Bone marrow aspirate smear; Pappenheim-stained:
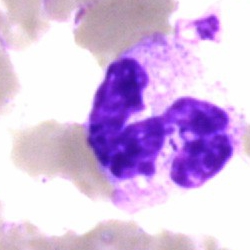

Specimen: bone marrow smear.
Morphological class: neutrophil (segmented).